Bone marrow aspirate smear — 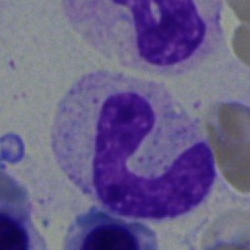 Q: What is shown here?
A: It is a neutrophil (band).